Bone marrow aspirate smear · brightfield microscopy, 40× oil immersion
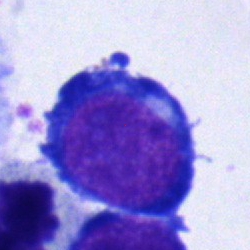Q: What cell is this?
A: A proerythroblast.